Bone marrow aspirate smear: 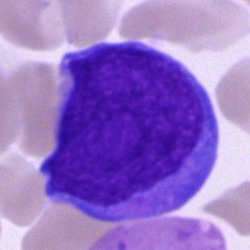

Morphology → blast cell.